Bone marrow aspirate smear:
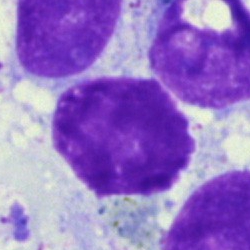

Cell at the center identified as an artifact.